Bone marrow smear:
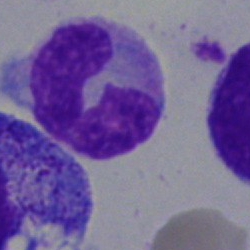
Neutrophil (segmented).